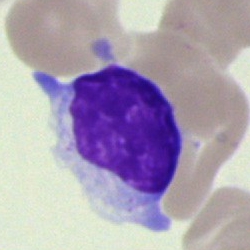A lymphocyte.